Bone marrow aspirate smear — 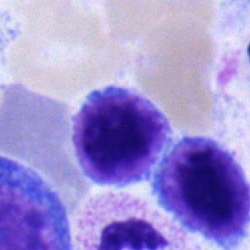
Specimen: bone marrow aspirate smear.
Morphological class: lymphocyte.
Lineage: lymphoid.